Bone marrow smear.
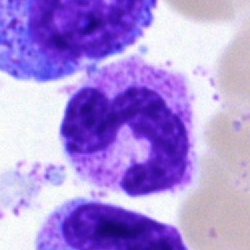{"cell_type": "segmented neutrophil"}